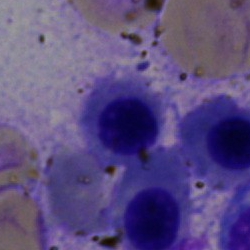

Morphological class: nucleated red blood cell.